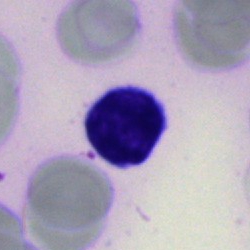Specimen: bone marrow smear.
Classification: lymphocyte.